Cropped around one cell · 40× objective, oil immersion · bone marrow aspirate smear.
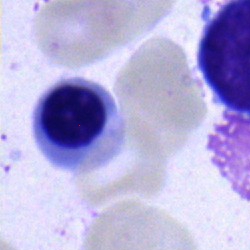 Impression — nucleated red cell.